Bone marrow aspirate smear; cell of interest centered in the field; May-Grünwald-Giemsa stain:
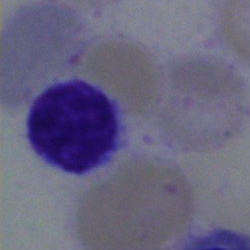Cell type = lymphocyte.